May-Grünwald-Giemsa/Pappenheim stain. Bone marrow smear.
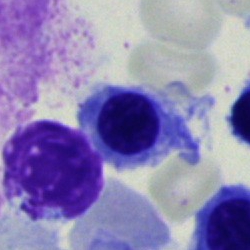 Cell = erythroblast.